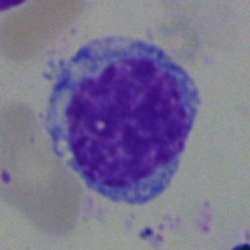

Cell — plasmacyte.